40× oil immersion · bone marrow smear: 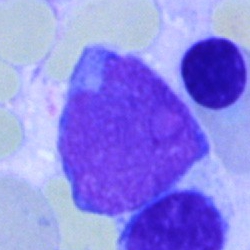
Q: What type of cell is this?
A: It is a blast.